Peripheral blood smear
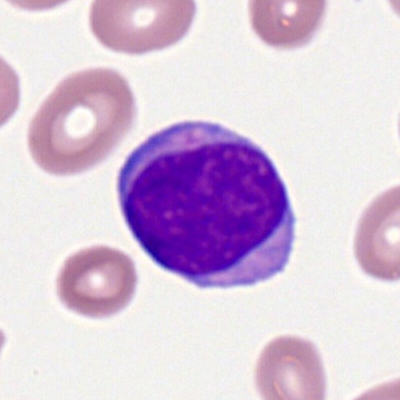
Morphology consistent with a myeloblast.